Single-cell crop; bone marrow smear — 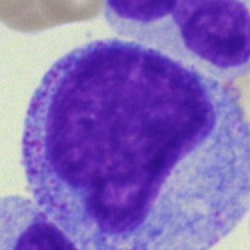

Morphology consistent with a progranulocyte.